400×400 px · peripheral blood film
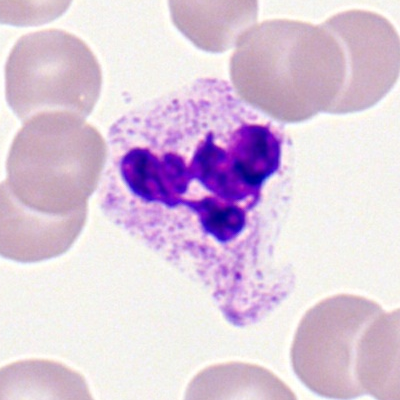Specimen: peripheral blood smear.
Cell type: polymorphonuclear neutrophil.